Brightfield microscopy, 40× oil immersion. Bone marrow aspirate smear — 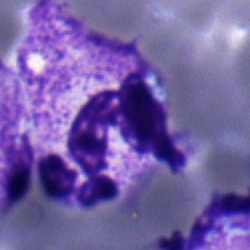 A polymorphonuclear neutrophil.